Cell of interest centered in the field. Bone marrow aspirate smear. May-Grünwald-Giemsa stain: 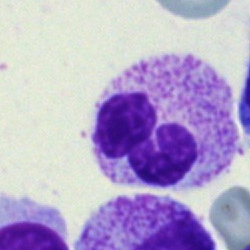 A polymorphonuclear neutrophil.